Peripheral blood smear; 100× objective, oil immersion — 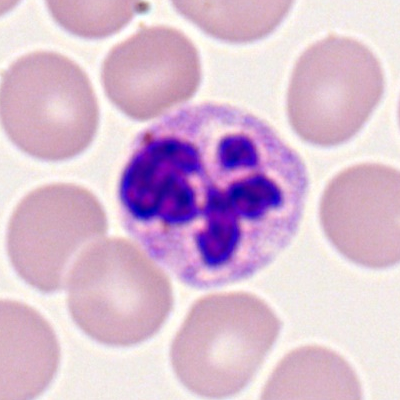

Morphology consistent with a polymorphonuclear neutrophil.